Bone marrow smear
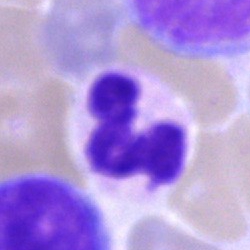
Morphological class = polymorphonuclear neutrophil.